May-Grünwald-Giemsa/Pappenheim stain · single-cell crop · bone marrow smear
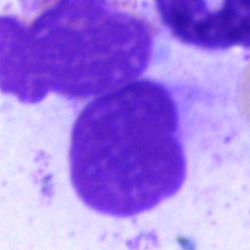
Showing an artefact.